Bone marrow aspirate smear
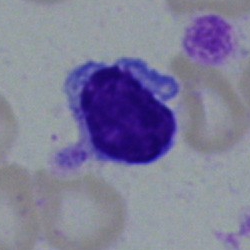
The classification is lymphocyte.